Bone marrow aspirate smear. 250 by 250 pixels: 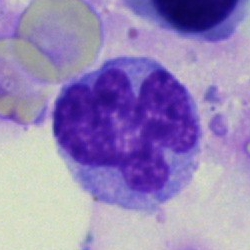

Q: What is the morphological classification of this cell?
A: Monocyte.